Bone marrow smear. Cell of interest centered in the field. Pappenheim-stained
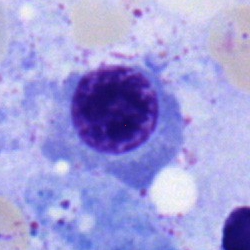

Q: What is the morphological classification of this cell?
A: This is a nucleated red cell.